May-Grünwald-Giemsa stain · bone marrow smear
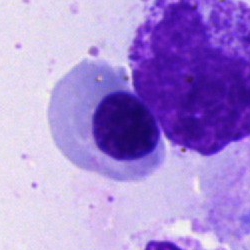

The cell type is normoblast.